MGG-stained. Bone marrow smear
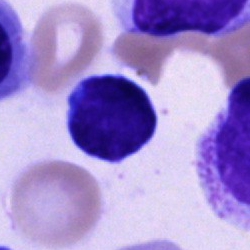

This is a lymphocyte.